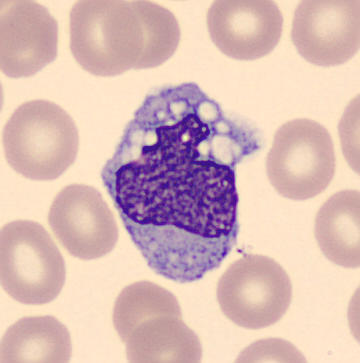
Image: Peripheral blood film · MGG-stained · 360 by 363 pixels.

Identified as a monocyte.